Bone marrow aspirate smear:
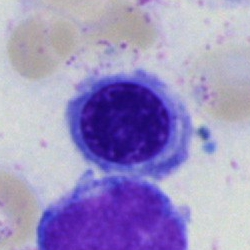Q: What is the morphological classification of this cell?
A: It is a nucleated red blood cell.